Bone marrow smear:
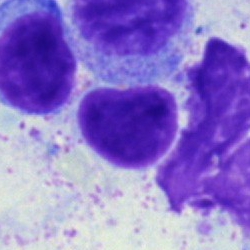A lymphocyte.